Bone marrow smear: 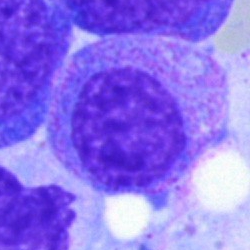

Q: Which cell type is shown here?
A: A myelocyte.